Bone marrow aspirate smear:
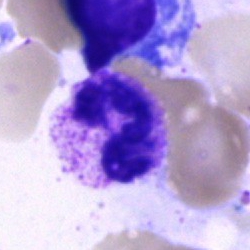 Specimen: bone marrow smear.
Cell: segmented neutrophil.
Lineage: myeloid.